Pappenheim-stained; bone marrow aspirate smear — 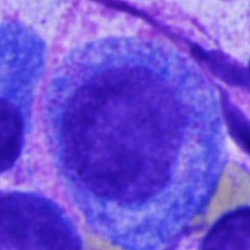 The cell shown is a promyelocyte.